Brightfield, 40× oil-immersion objective · cell of interest centered in the field · bone marrow aspirate smear: 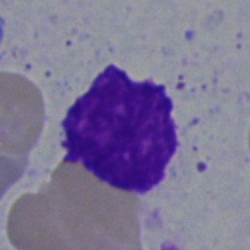An artefact.